Bone marrow aspirate smear.
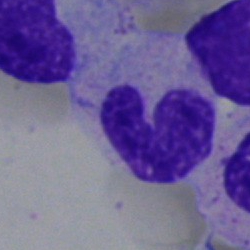

Band neutrophil.